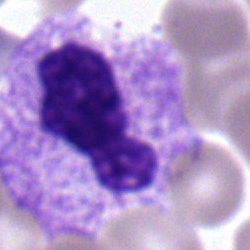 Specimen: bone marrow smear.
Morphological class: segmented neutrophil.
Lineage: myeloid.